Bone marrow aspirate smear; field centered on one cell — 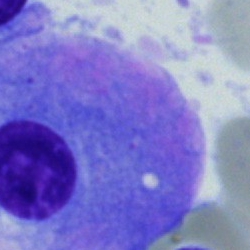 Impression — plasmacyte.